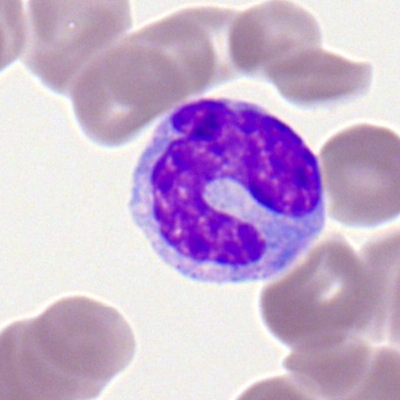
A monocyte on a peripheral blood smear.